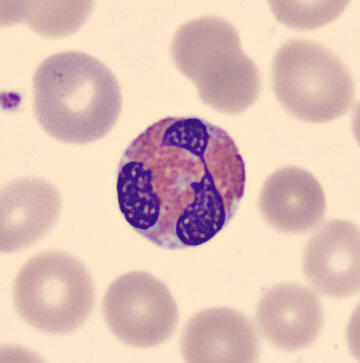
Q: What is this?
A: This is an eosinophilic granulocyte.
Acquisition: Peripheral blood film. 360×363 px.